Bone marrow aspirate smear — 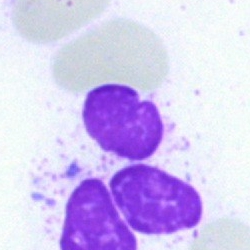

Artefact.